Brightfield, 40× oil-immersion objective. Bone marrow smear
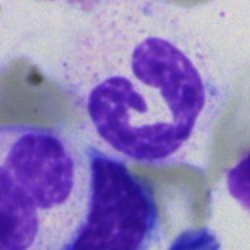
{"cell_type": "neutrophil (segmented)"}